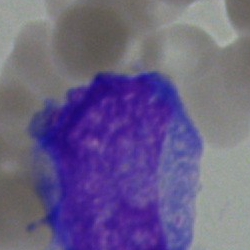Impression — blast.